Bone marrow aspirate smear: 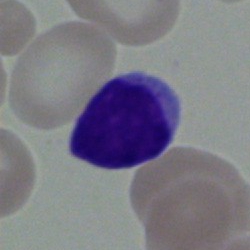Q: What type of cell is this?
A: Lymphocyte.